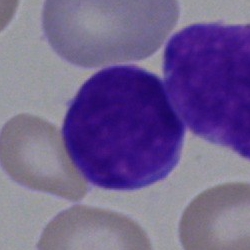
Bone marrow smear showing a blast cell.